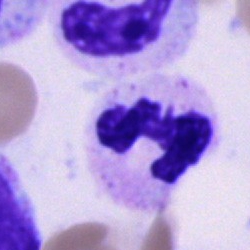
Classification: polymorphonuclear neutrophil.